40× objective, oil immersion. Bone marrow smear — 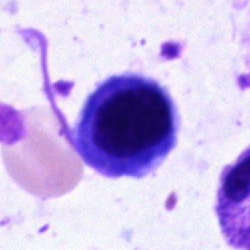This is a normoblast.